Bone marrow aspirate smear · May-Grünwald-Giemsa/Pappenheim stain — 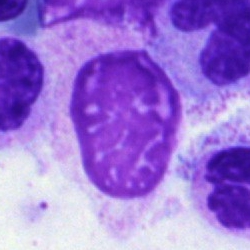
Q: What is shown here?
A: Artifact.